Cell of interest centered in the field; bone marrow aspirate smear.
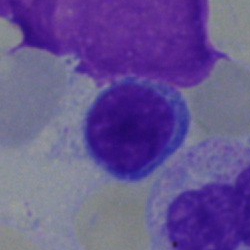
{"cell_type": "lymphocyte"}